250 by 250 pixels. Bone marrow aspirate smear — 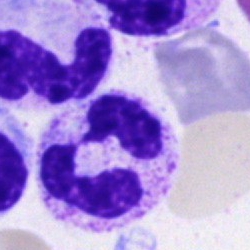
Morphology → segmented neutrophil.